MGG-stained. Bone marrow smear.
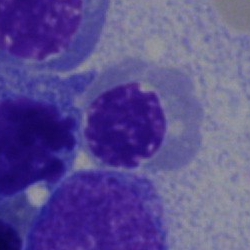 Normoblast.